Pappenheim-stained. Bone marrow smear. 40× oil immersion
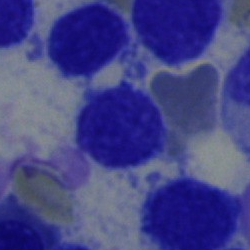

This is a lymphocyte.